Bone marrow smear. Cropped around one cell
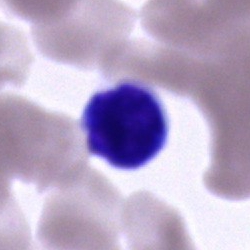 A lymphocyte.